Bone marrow smear:
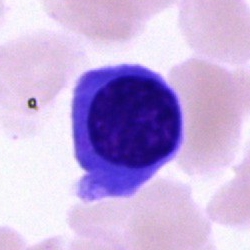
Plasmacyte.